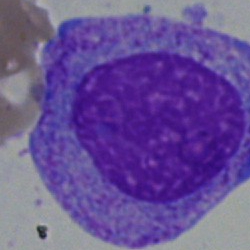
Morphology — progranulocyte.